40× objective, oil immersion · bone marrow smear — 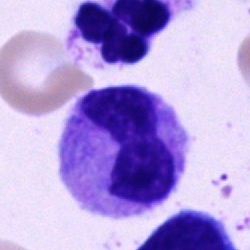
Impression → metamyelocyte.